Image size 250×250. Bone marrow smear.
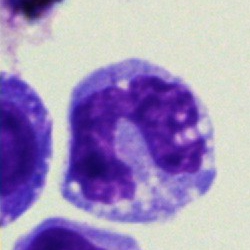
Specimen: bone marrow smear.
Morphological class: monocyte.